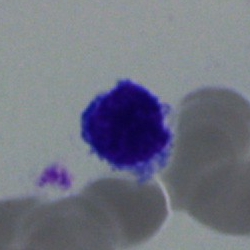 Morphology consistent with a lymphocyte.